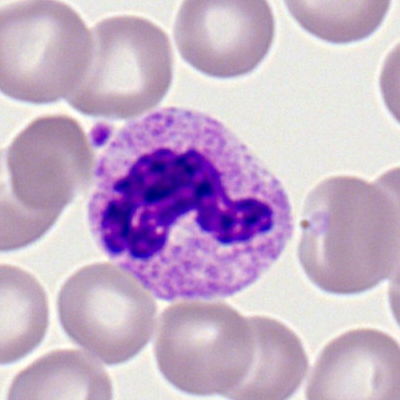Specimen: peripheral blood smear.
Cell type: polymorphonuclear neutrophil.
Lineage: myeloid.